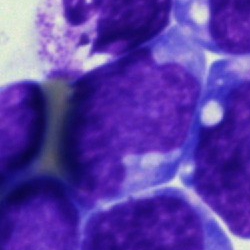

Cell — blast.